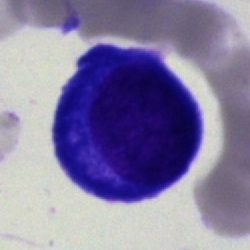 Bone marrow smear showing a normoblast.